Field centered on one cell. Bone marrow aspirate smear — 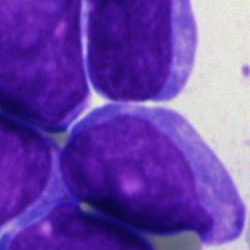

Cell at the center identified as a blast.